Bone marrow smear.
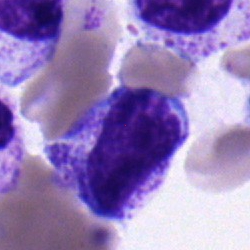 Cell type: myelocyte.